Bone marrow aspirate smear. 250 by 250 pixels: 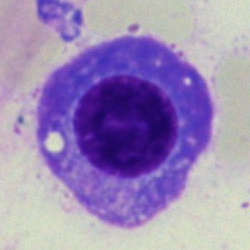
Morphological class = plasmacyte.